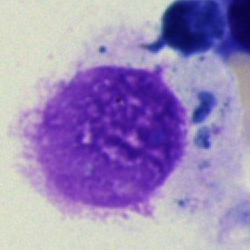Q: What is shown here?
A: Artifact.